Field centered on one cell; bone marrow aspirate smear: 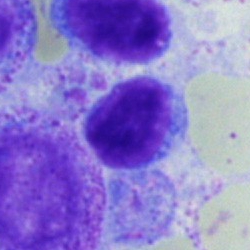 Cell at the center identified as a lymphocyte.